Peripheral blood film · MGG-stained
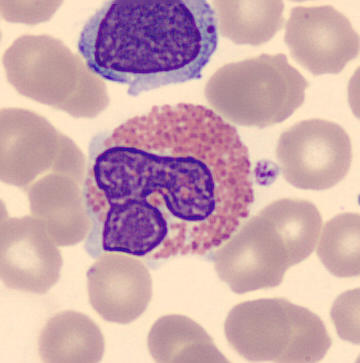 An eosinophil.